Bone marrow smear; 250 by 250 pixels
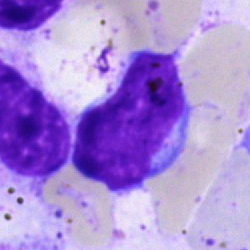Q: What is shown here?
A: This is a lymphocyte.